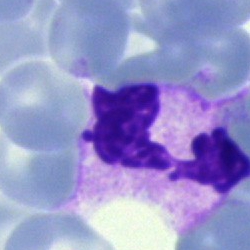
Morphology consistent with a polymorphonuclear neutrophil.